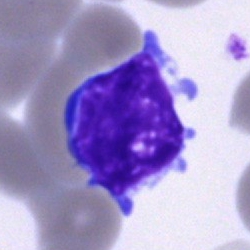Morphological class — lymphocyte.